Bone marrow aspirate smear. 40× objective, oil immersion. Cell of interest centered in the field:
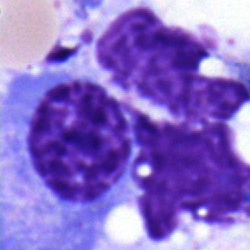The cell shown is a plasmacyte.